Bone marrow aspirate smear. Image size 250×250
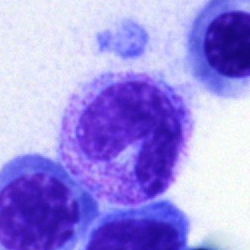

Q: What cell is this?
A: Band neutrophil.